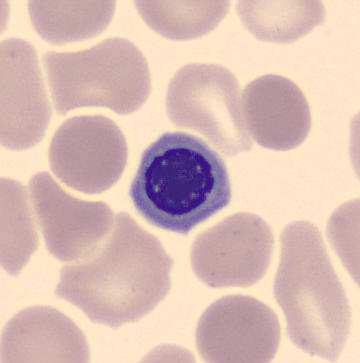Impression → nucleated red cell. Preparation: Peripheral blood smear.